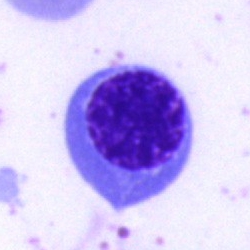
The cell shown is a blast.